Bone marrow smear. 250×250 px:
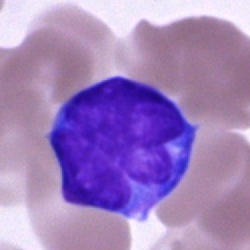 Showing a blast.